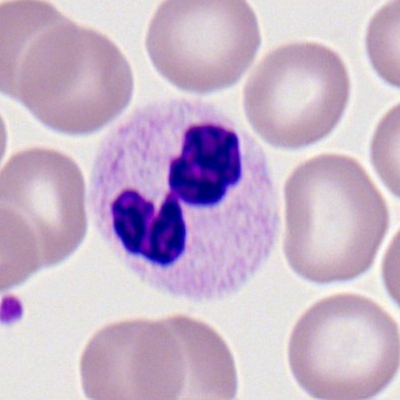
Classification = segmented neutrophil.